Bone marrow aspirate smear; cropped around one cell
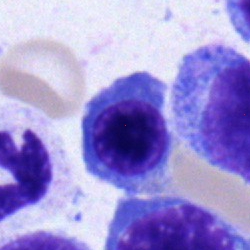
Q: What cell is this?
A: An erythroblast.